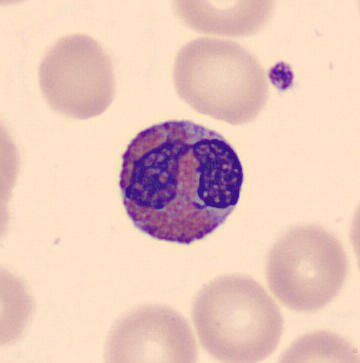Impression — eosinophil. Image: Peripheral blood smear.